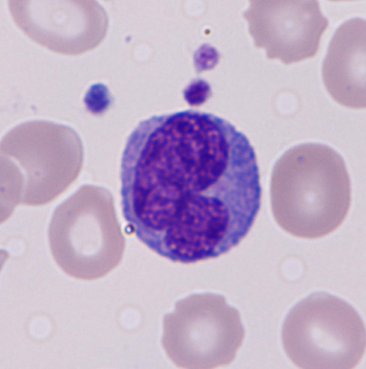Preparation: Peripheral blood smear. Cell — monocyte.